Peripheral blood film — 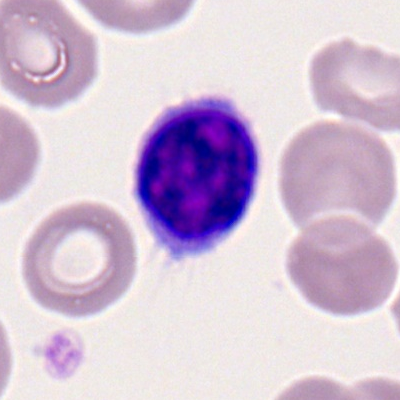
Q: What is shown here?
A: Lymphocyte.